Brightfield microscopy, 40× oil immersion · bone marrow aspirate smear.
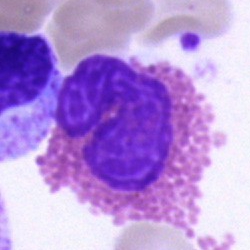Specimen: bone marrow smear.
Classification: eosinophilic granulocyte.
Lineage: myeloid.